Bone marrow aspirate smear — 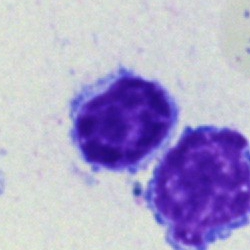 The cell is lymphocyte.